400×400 px · peripheral blood film: 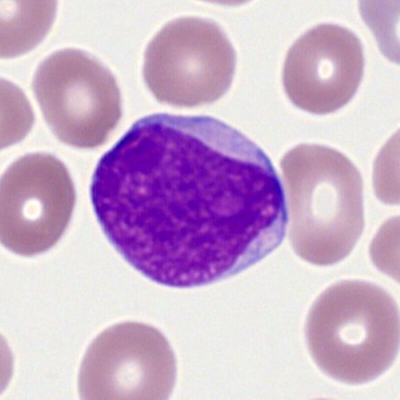Q: Identify the cell.
A: A myeloblast.